Peripheral blood smear
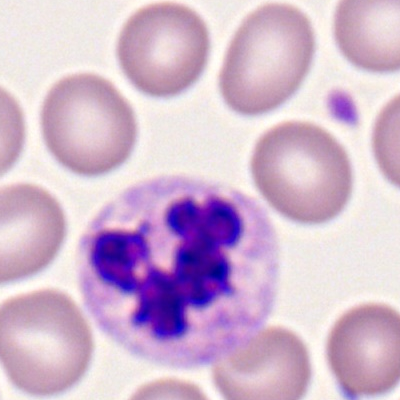
Polymorphonuclear neutrophil.